Bone marrow smear.
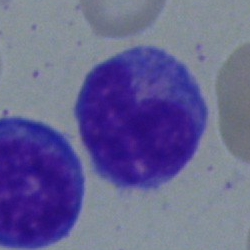This is a monocyte.